Bone marrow aspirate smear.
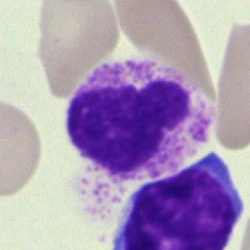

Q: Which cell type is shown here?
A: A neutrophil (segmented).